Bone marrow aspirate smear.
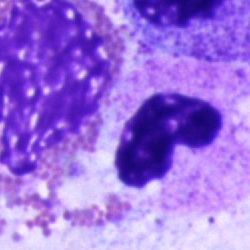 Showing a segmented neutrophil.